Single-cell crop · bone marrow smear — 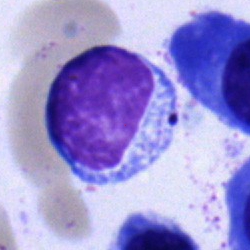
Showing a lymphocyte.